Bone marrow smear:
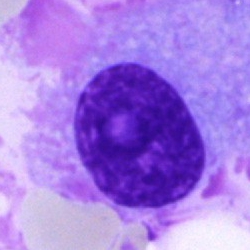 Specimen: bone marrow smear.
Morphological class: plasma cell.
Lineage: lymphoid.